Bone marrow aspirate smear · cropped around one cell — 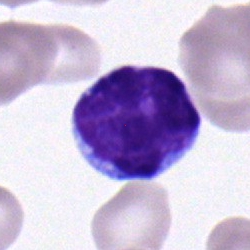 Q: What is shown here?
A: This is a lymphocyte.